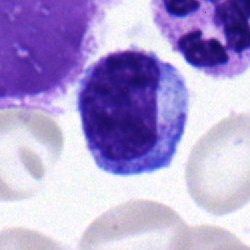

Morphological class = lymphocyte.